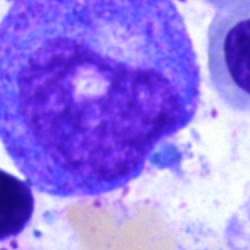Cell = progranulocyte.